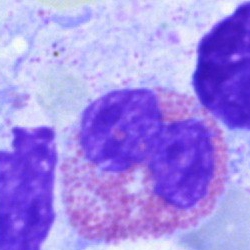
Specimen: bone marrow aspirate smear.
Cell: eosinophil.